400 by 400 pixels. Peripheral blood smear — 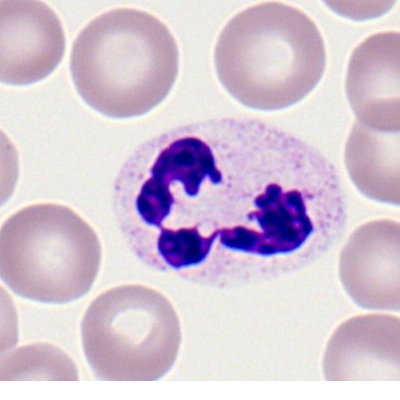
Morphology — neutrophil (segmented).